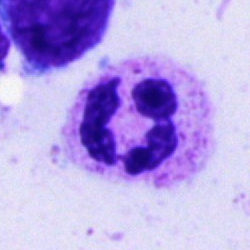

Q: What cell is this?
A: This is a polymorphonuclear neutrophil.